Bone marrow smear: 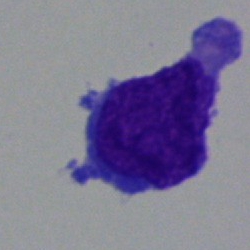
{"cell_type": "blast"}